Bone marrow aspirate smear.
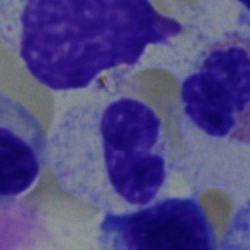

Q: What is the morphological classification of this cell?
A: Neutrophil (band).